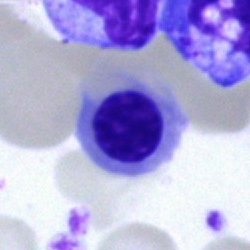

Bone marrow aspirate smear, cell at the center — nucleated red blood cell.